Bone marrow smear.
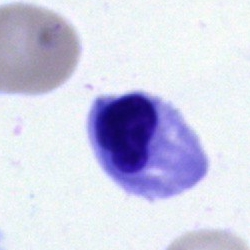Cell — nucleated red blood cell.